Bone marrow smear; brightfield microscopy, 40× oil immersion.
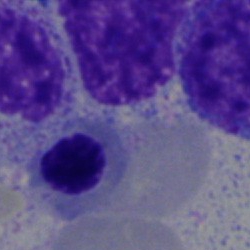 Showing an erythroblast.